Cropped around one cell · bone marrow aspirate smear:
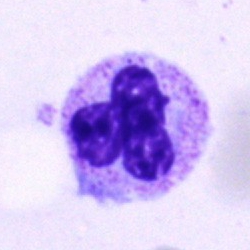 Specimen: bone marrow smear.
Morphological class: segmented neutrophil.
Lineage: myeloid.